Bone marrow aspirate smear.
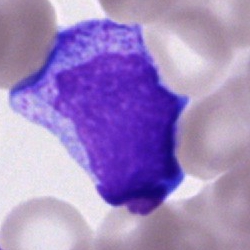

Q: What cell is this?
A: Promyelocyte.